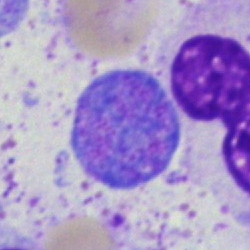 Q: What is shown here?
A: An artifact.